Bone marrow smear.
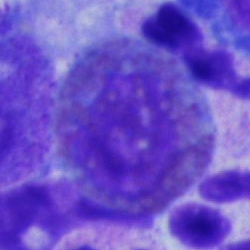
Q: What type of cell is this?
A: Eosinophil.